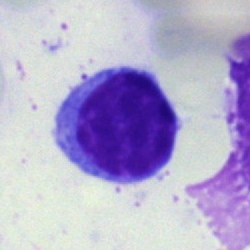 A lymphocyte on a bone marrow smear.